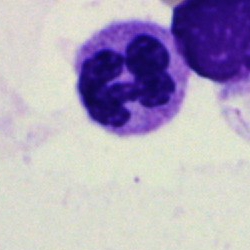
Single-cell crop from a bone marrow smear: polymorphonuclear neutrophil.